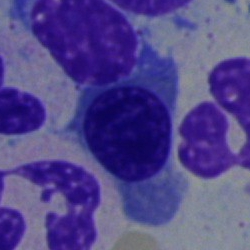
Specimen: bone marrow aspirate smear.
Cell type: nucleated red cell.